250×250 px. 40× objective, oil immersion. Bone marrow aspirate smear.
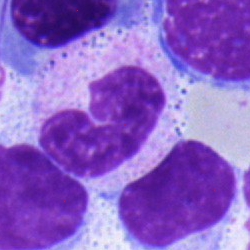 Cell at the center identified as a neutrophil (band).